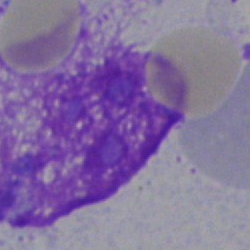Cell at the center identified as an artifact.